Bone marrow smear.
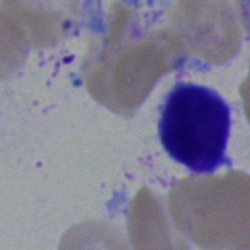
Morphology consistent with a lymphocyte.